100× oil immersion, 14.14 px/µm. Peripheral blood smear. 400×400.
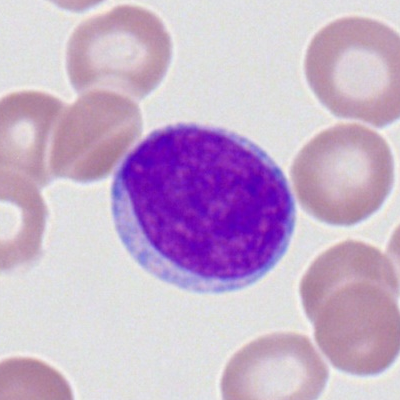

The cell shown is a myeloblast.